Bone marrow smear. 250×250 — 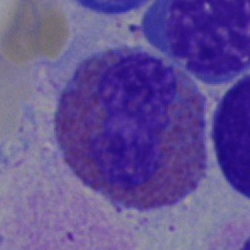 Q: Identify the cell.
A: It is an eosinophilic granulocyte.